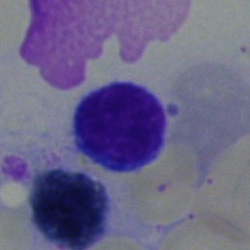
Q: What is the morphological classification of this cell?
A: Lymphocyte.